Bone marrow smear.
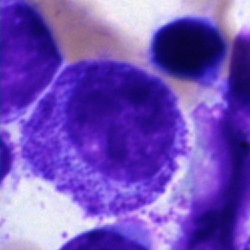
Impression — myelocyte.